Bone marrow aspirate smear; cropped around one cell.
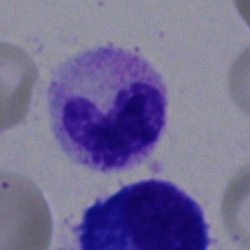

Q: Identify the cell.
A: This is a stab cell.